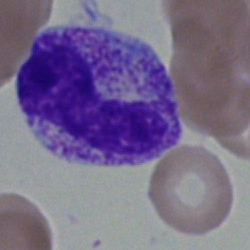

Specimen: bone marrow aspirate smear.
Cell type: band-form neutrophil.
Lineage: myeloid.